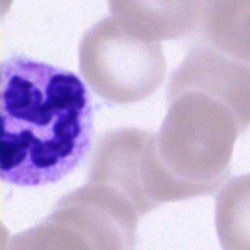
A segmented neutrophil on a bone marrow smear.